Bone marrow smear; brightfield, 40× oil-immersion objective: 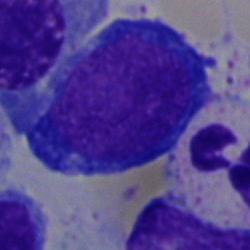
Nucleated red blood cell.